Bone marrow smear
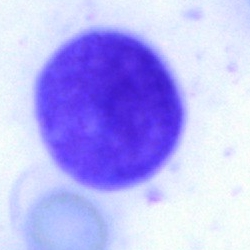 Morphology — unidentifiable cell.